Peripheral blood smear · 100× oil immersion, 14.14 px/µm:
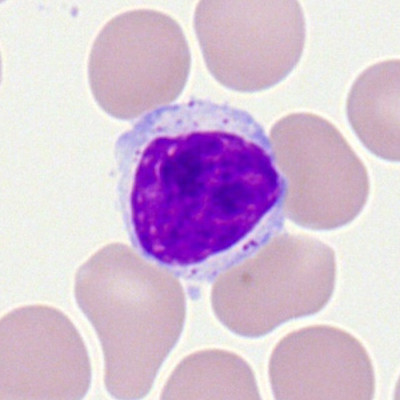Morphology consistent with a lymphocyte.